Bone marrow aspirate smear · 40× oil immersion:
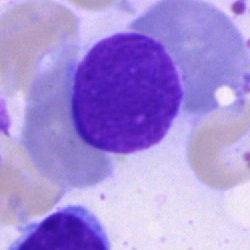

The cell shown is an artefact.